Bone marrow smear; 40× oil immersion:
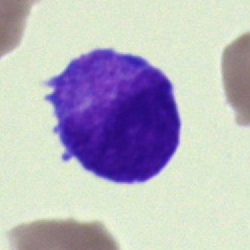

Blast.